Bone marrow aspirate smear.
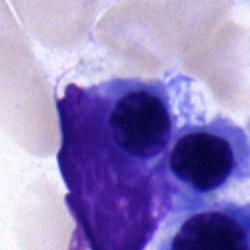
The morphological class is erythroblast.